Bone marrow smear; image size 250×250; brightfield, 40× oil-immersion objective.
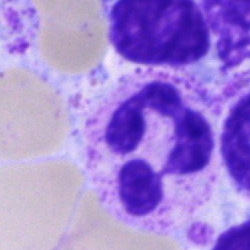 {"cell_type": "neutrophil (segmented)"}